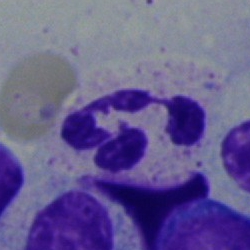 {"cell_type": "polymorphonuclear neutrophil", "lineage": "myeloid"}